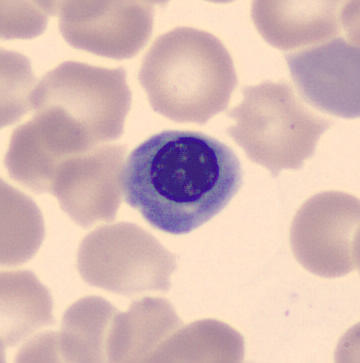Showing a nucleated red cell. Acquisition: Peripheral blood smear.